Bone marrow aspirate smear
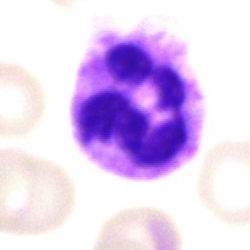
Specimen: bone marrow smear.
Classification: neutrophil (segmented).
Lineage: myeloid.